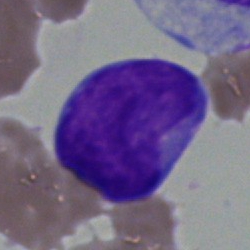Cell type = blast.